Bone marrow smear — 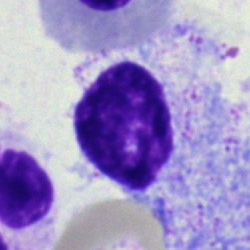
Q: What is shown here?
A: An artifact.